May-Grünwald-Giemsa stain. Bone marrow smear. Brightfield, 40× oil-immersion objective.
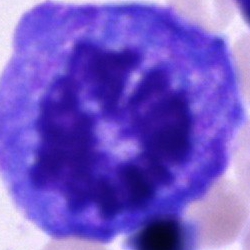
This is a progranulocyte.